Bone marrow smear:
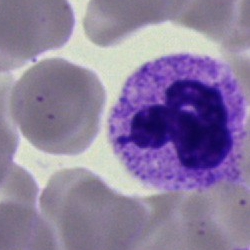 {"cell_type": "neutrophil (segmented)", "lineage": "myeloid"}